40× oil immersion; bone marrow smear
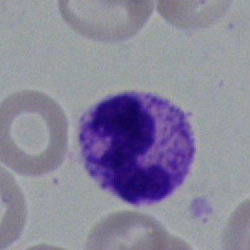The cell shown is a polymorphonuclear neutrophil.